Peripheral blood film — 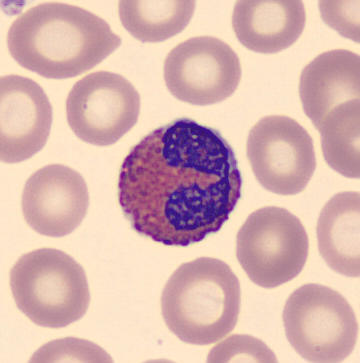
Cell — eosinophilic granulocyte.